Bone marrow smear: 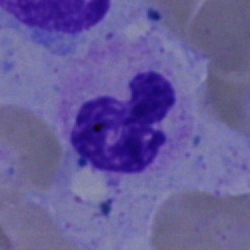

Specimen: bone marrow smear.
Cell: polymorphonuclear neutrophil.
Lineage: myeloid.